Bone marrow smear; 250×250 px — 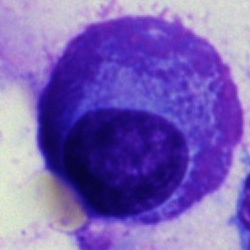
Morphology → plasma cell.